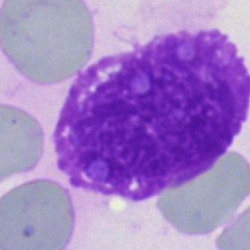Cell type — artefact.